Bone marrow smear
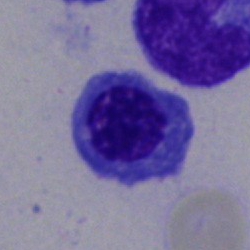

Classification = normoblast.